Bone marrow aspirate smear; May-Grünwald-Giemsa stain; field centered on one cell:
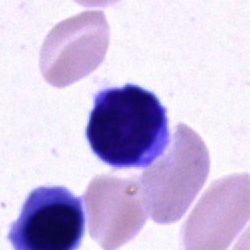 Cell — lymphocyte.